Bone marrow aspirate smear
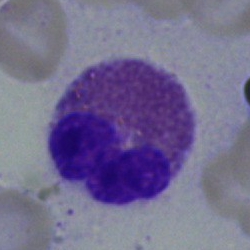

The morphological class is eosinophilic granulocyte.